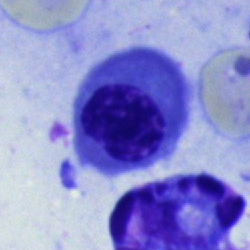 This is a nucleated red cell.